Field centered on one cell. 40× oil immersion. Bone marrow aspirate smear: 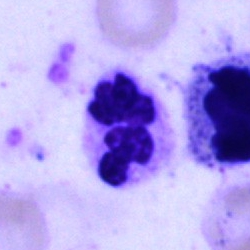Cell at the center identified as a neutrophil (segmented).